May-Grünwald-Giemsa stain · bone marrow smear — 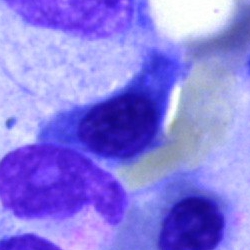 Classification — artefact.